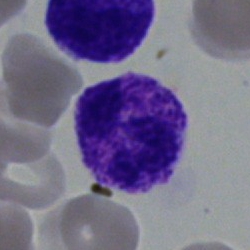

Morphological class: segmented neutrophil.